Cropped around one cell; bone marrow smear; 40× objective, oil immersion:
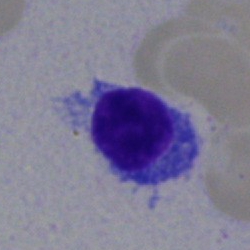 Cell type — lymphocyte.